May-Grünwald-Giemsa/Pappenheim stain · bone marrow smear · brightfield, 40× oil-immersion objective:
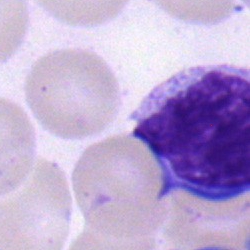 Q: What is shown here?
A: It is a monocyte.